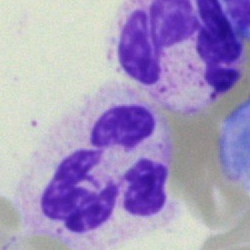
Specimen: bone marrow aspirate smear.
Classification: segmented neutrophil.
Lineage: myeloid.